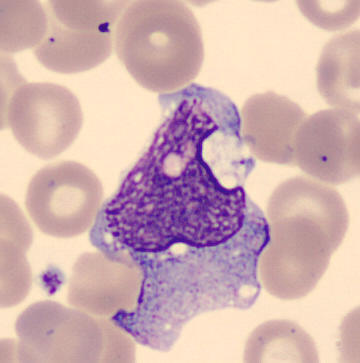

Image: Peripheral blood film. May Grünwald-Giemsa stain. Image size 360×363.
This is a monocyte.